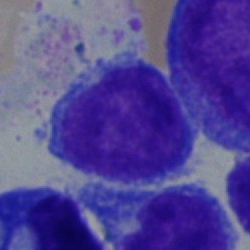

This is a blast cell.